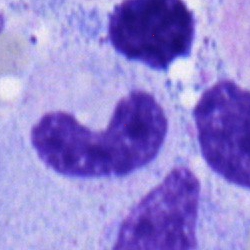
Specimen: bone marrow smear.
Classification: stab cell.